Bone marrow smear: 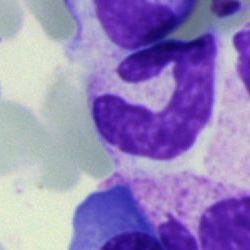 The cell type is neutrophil (segmented).